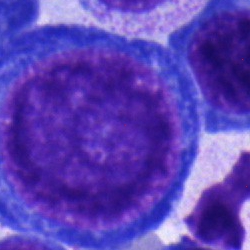Cell at the center identified as a pronormoblast.